Cell of interest centered in the field. 250 by 250 pixels. Bone marrow aspirate smear: 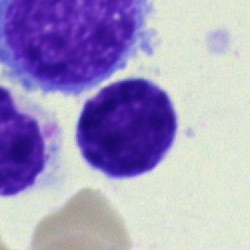
Lymphocyte.